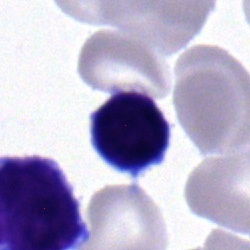

The cell type is lymphocyte.